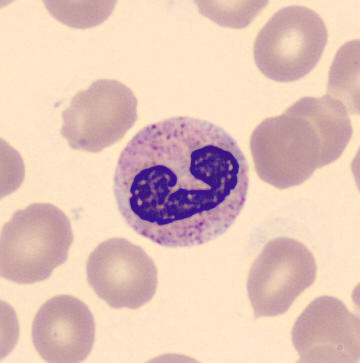Acquisition: Peripheral blood film. CellaVision DM96. Single-cell crop.
A segmented neutrophil.